Bone marrow smear.
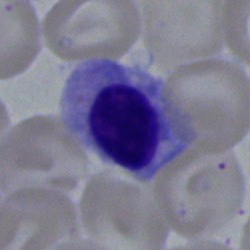 Cell type: nucleated red cell.